Bone marrow smear. Pappenheim-stained:
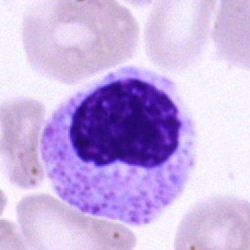Cell = myelocyte.